Cropped around one cell · bone marrow smear · MGG-stained: 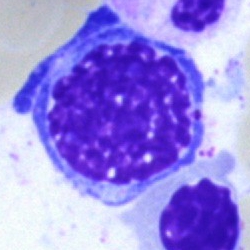
Q: What cell is this?
A: A nucleated red blood cell.